Image size 250×250; bone marrow smear: 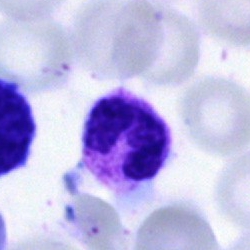 Morphology → polymorphonuclear neutrophil.